Bone marrow aspirate smear: 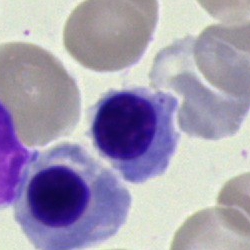

Showing a nucleated red cell.